Peripheral blood smear. Romanowsky stain
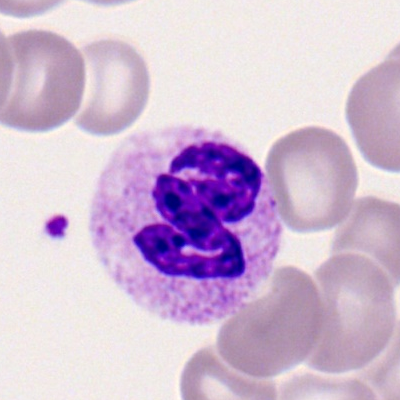 Morphology consistent with a polymorphonuclear neutrophil.